Bone marrow aspirate smear; field centered on one cell:
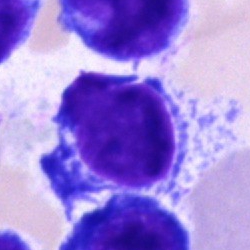The morphological class is blast.